Bone marrow aspirate smear: 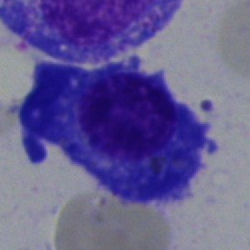Morphology → plasma cell.